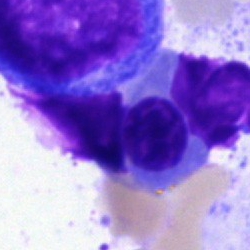
Specimen: bone marrow smear.
Classification: erythroblast.